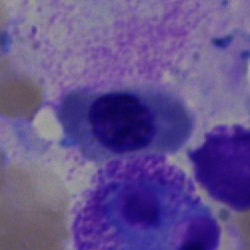

A nucleated red cell.